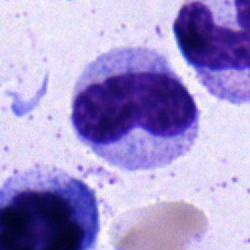Morphology → metamyelocyte.